Bone marrow smear
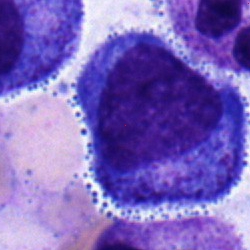 Q: Identify the cell.
A: It is a promyelocyte.